Bone marrow smear
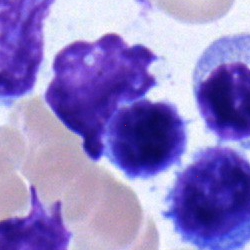
A lymphocyte.